Bone marrow aspirate smear — 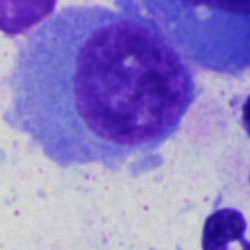

Cell — plasma cell.